Bone marrow smear.
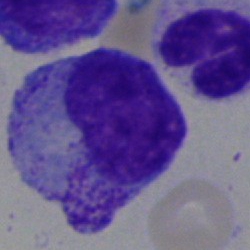Morphology consistent with a myelocyte.